Bone marrow smear — 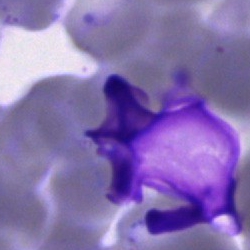
An artifact.